MGG-stained; bone marrow smear; single-cell crop:
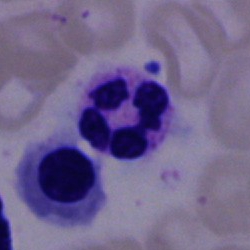Classification — polymorphonuclear neutrophil.